Bone marrow smear: 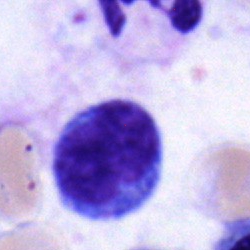

Impression → monocyte.